MGG-stained. Bone marrow smear. 250 by 250 pixels: 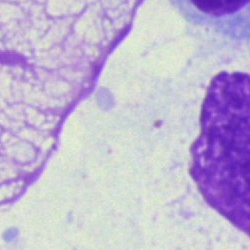Showing an artifact.